Bone marrow aspirate smear; MGG-stained.
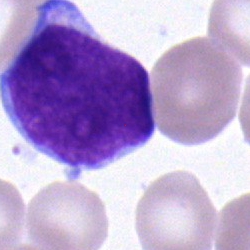

{"cell_type": "blast"}